Bone marrow smear: 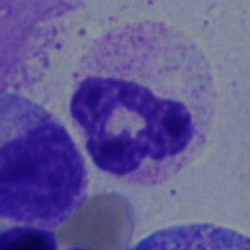
Impression → polymorphonuclear neutrophil.